May-Grünwald-Giemsa stain. Bone marrow aspirate smear.
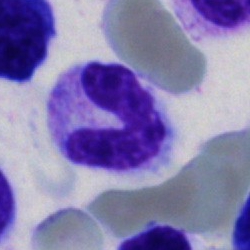 The morphological class is segmented neutrophil.